Brightfield microscopy, 40× oil immersion · single-cell crop · bone marrow aspirate smear.
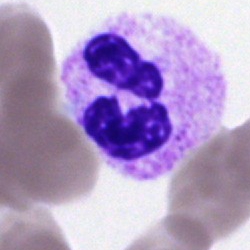Polymorphonuclear neutrophil.